Bone marrow aspirate smear · brightfield, 40× oil-immersion objective: 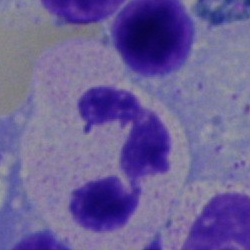The classification is neutrophil (segmented).